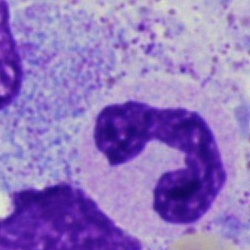

The morphological class is polymorphonuclear neutrophil.